Bone marrow smear — 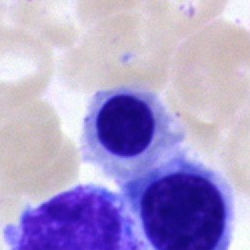

An erythroblast.